Bone marrow aspirate smear
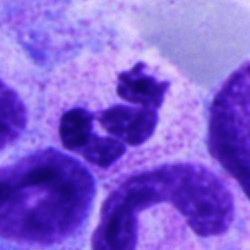Q: What cell is this?
A: It is a segmented neutrophil.